Bone marrow smear; cell of interest centered in the field:
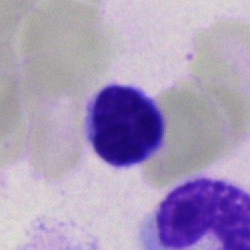 Classification = lymphocyte.